Image size 250×250 · bone marrow aspirate smear · brightfield, 40× oil-immersion objective — 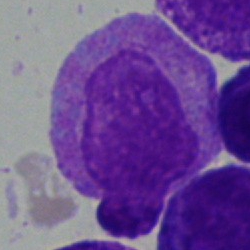The morphological class is blast.